Bone marrow smear · 40× objective, oil immersion · cell of interest centered in the field.
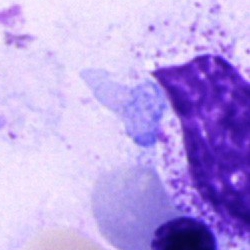
Morphological class: artifact.